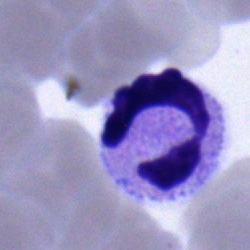

Showing a neutrophil (segmented).